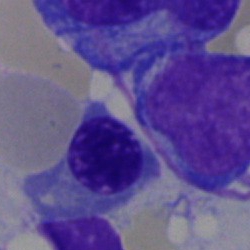
Single-cell crop from a bone marrow smear: nucleated red blood cell.